Bone marrow smear:
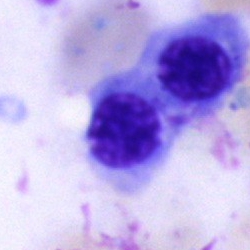The cell type is erythroblast.